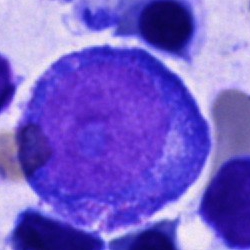
Morphology consistent with a promyelocyte.